40× objective, oil immersion; bone marrow smear
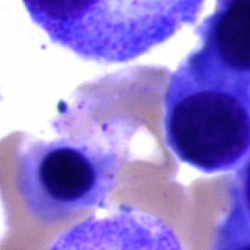This is a normoblast.